40× objective, oil immersion. Bone marrow smear. 250×250 px: 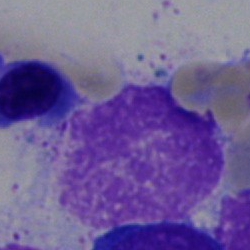

Cell: artefact.